Peripheral blood smear: 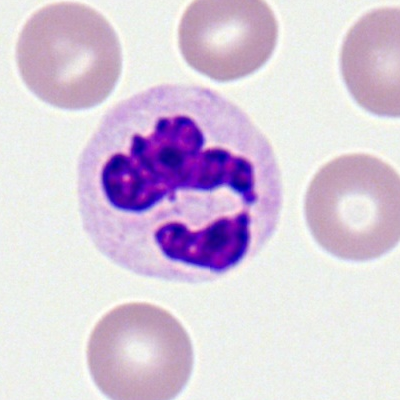

Cell at the center identified as a neutrophil (segmented).